Single-cell crop. Bone marrow smear
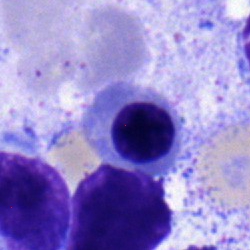 A nucleated red cell.